Bone marrow aspirate smear.
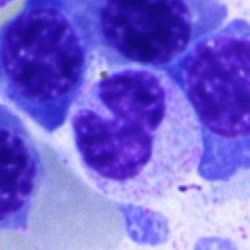 Q: What is shown here?
A: A stab cell.